Peripheral blood film. Single-cell crop: 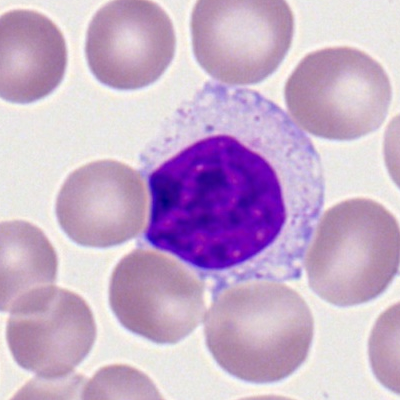
Lymphocyte.